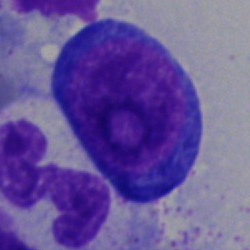Classification = pronormoblast.